40× oil immersion. Bone marrow aspirate smear: 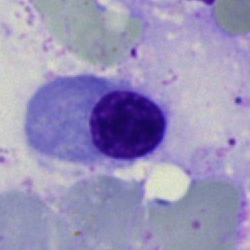
Cell: normoblast.